Peripheral blood smear
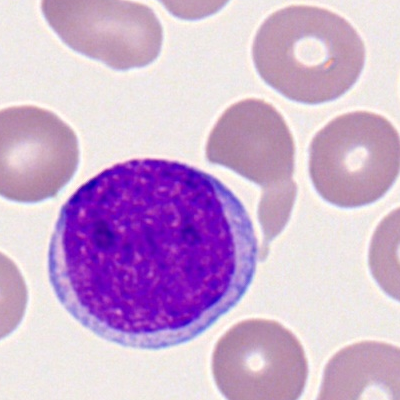
Cell type — myeloblast.